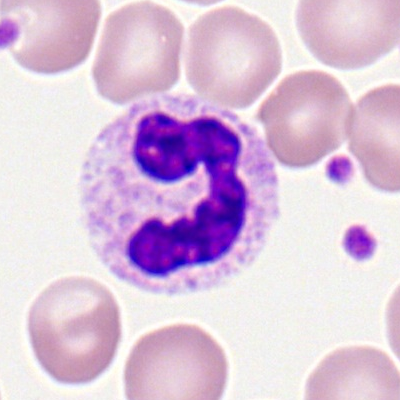
A segmented neutrophil on a peripheral blood smear.